Peripheral blood smear — 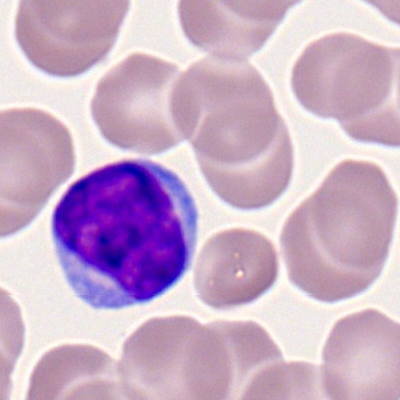
Q: What type of cell is this?
A: This is a lymphocyte.